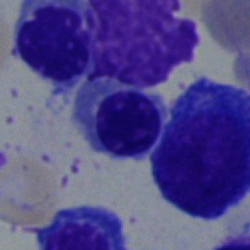
Specimen: bone marrow aspirate smear.
Morphological class: erythroblast.